Bone marrow smear:
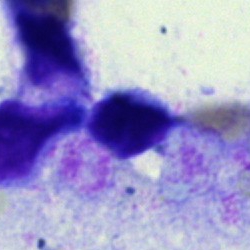
Cell: artefact.